Bone marrow smear:
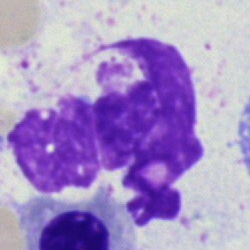
Showing an artefact.